Peripheral blood smear; field centered on one cell: 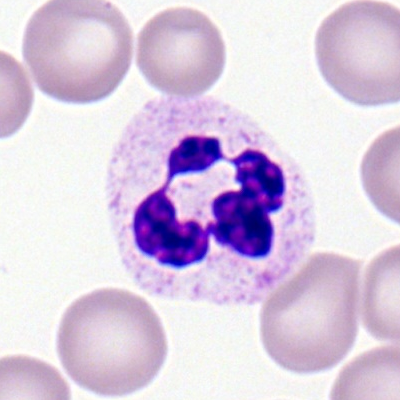Morphological class: neutrophil (segmented).